250 by 250 pixels; bone marrow smear; field centered on one cell: 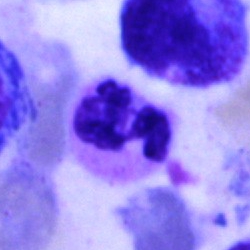

Q: What cell is this?
A: It is a segmented neutrophil.